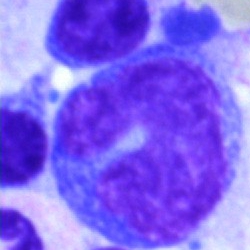

Morphology consistent with a monocyte.